Bone marrow aspirate smear
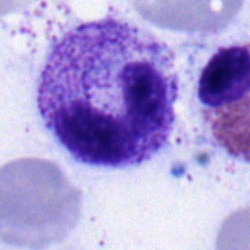Specimen: bone marrow aspirate smear.
Cell: band neutrophil.
Lineage: myeloid.